Bone marrow aspirate smear — 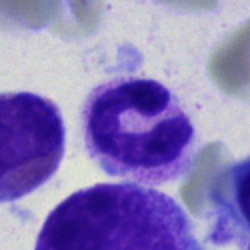

A neutrophil (band).